40× objective, oil immersion; bone marrow smear:
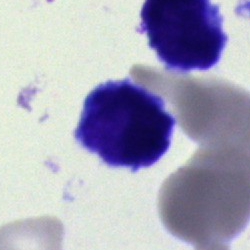 Morphological class = blast.